Brightfield, 40× oil-immersion objective. Bone marrow smear:
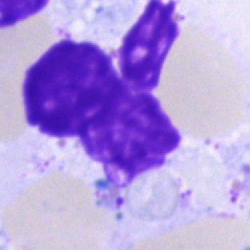
Impression → artefact.